MGG-stained; bone marrow smear: 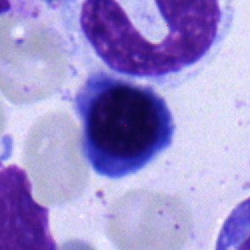

Morphology → erythroblast.